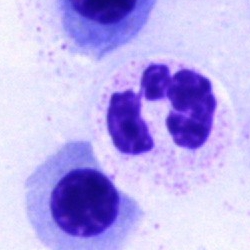

Morphology → neutrophil (segmented).